Image size 250×250. Bone marrow smear — 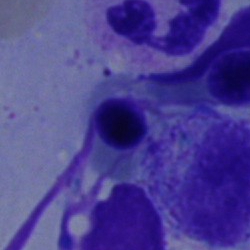

Cell type = nucleated red blood cell.